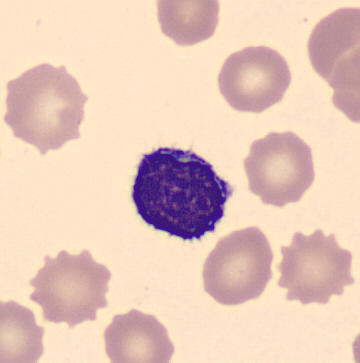Cell — lymphocyte. Peripheral blood film.